Bone marrow smear; 40× oil immersion:
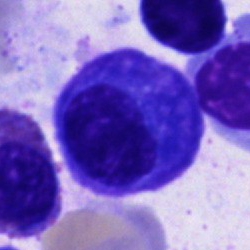

This is a plasma cell.